May-Grünwald-Giemsa stain; bone marrow aspirate smear:
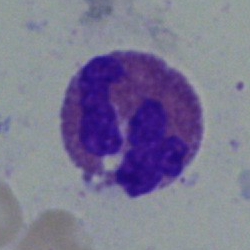This is an eosinophilic granulocyte.